Bone marrow aspirate smear:
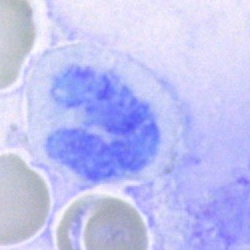 Classification: artifact.